Bone marrow aspirate smear — 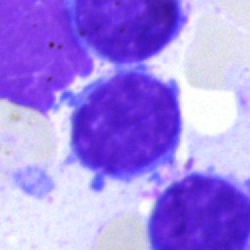

Q: What is the morphological classification of this cell?
A: Lymphocyte.